Bone marrow smear: 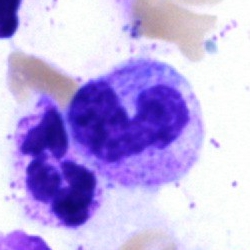 Morphological class: stab cell.